Bone marrow smear: 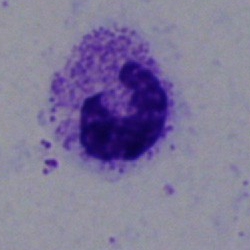 Morphological class = polymorphonuclear neutrophil.